Bone marrow smear; cropped around one cell:
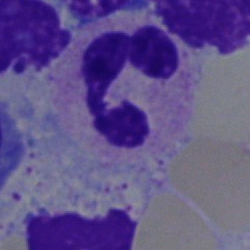Showing a polymorphonuclear neutrophil.